Bone marrow aspirate smear: 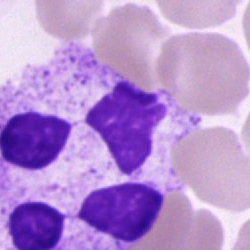

Morphological class = polymorphonuclear neutrophil.